Bone marrow aspirate smear.
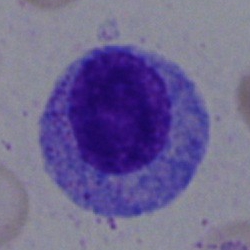 A myelocyte.